Bone marrow smear: 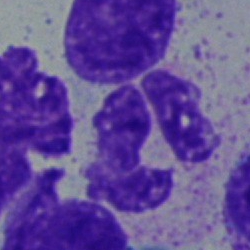The cell shown is a polymorphonuclear neutrophil.